Bone marrow smear · 40× objective, oil immersion · field centered on one cell
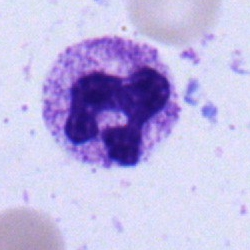 Q: What is the morphological classification of this cell?
A: Segmented neutrophil.